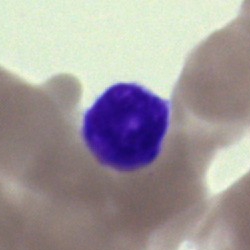 The cell type is lymphocyte.